Bone marrow smear. Image size 250×250. Cell of interest centered in the field:
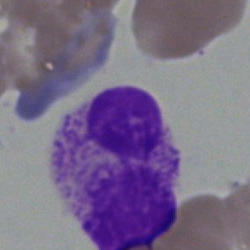
Cell: neutrophil (segmented).